Bone marrow smear. Cropped around one cell: 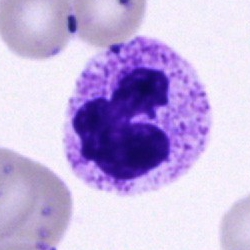 {"cell_type": "neutrophil (segmented)"}